Bone marrow smear.
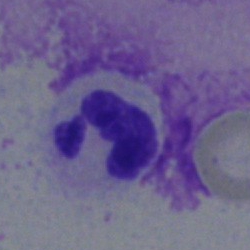Specimen: bone marrow smear.
Morphological class: segmented neutrophil.
Lineage: myeloid.